250 by 250 pixels. Bone marrow smear: 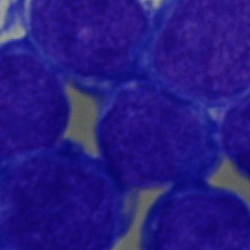 Showing a blast.